100× objective, oil immersion · peripheral blood film
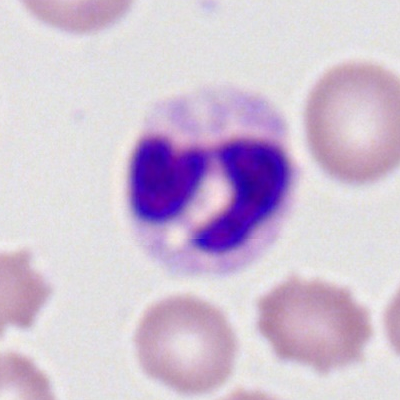

The cell shown is a neutrophil (segmented).